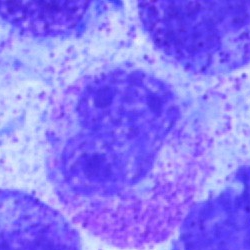
The cell shown is a polymorphonuclear neutrophil.